Bone marrow smear.
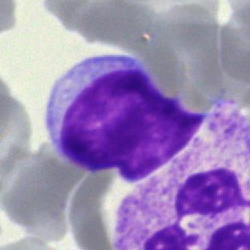A lymphocyte.